Bone marrow aspirate smear · MGG-stained — 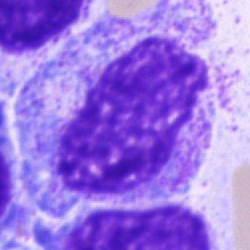
Morphology consistent with a progranulocyte.